Bone marrow aspirate smear:
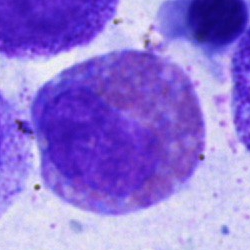The cell type is eosinophil.